Bone marrow aspirate smear
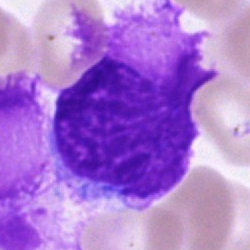Specimen: bone marrow smear.
Cell type: artifact.